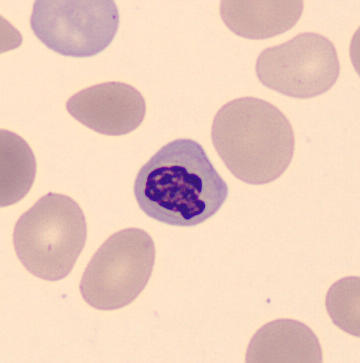Morphological class — normoblast.

Peripheral blood smear. CellaVision DM96 digital cell image.